Bone marrow smear
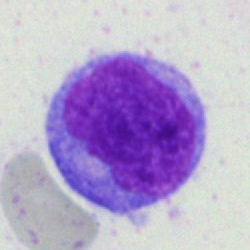A monocyte.